40× oil immersion. MGG-stained. Bone marrow smear — 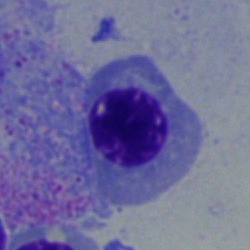Q: Which cell type is shown here?
A: It is an erythroblast.